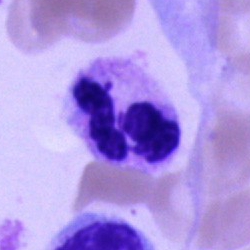

Cell type — segmented neutrophil.